Bone marrow smear:
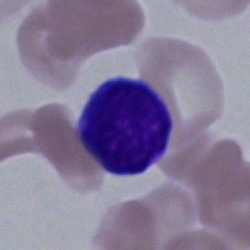 The cell shown is a lymphocyte.